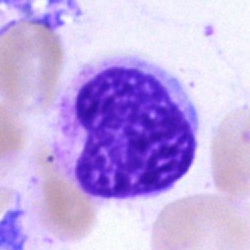Single-cell crop from a bone marrow smear: artifact.